Bone marrow aspirate smear · May-Grünwald-Giemsa/Pappenheim stain
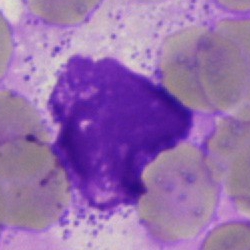
Q: What is shown here?
A: This is an artefact.